Pappenheim-stained · bone marrow smear
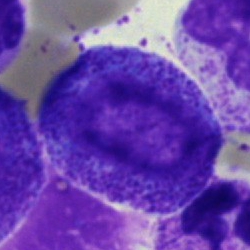

Q: What is the morphological classification of this cell?
A: A myelocyte.